Bone marrow aspirate smear · Pappenheim-stained — 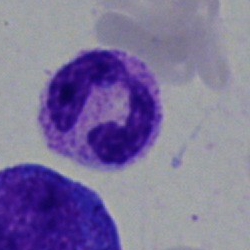

Specimen: bone marrow smear.
Morphological class: neutrophil (segmented).